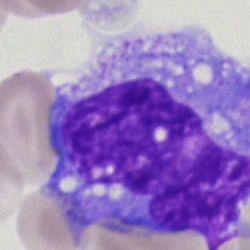

Specimen: bone marrow smear.
Classification: monocyte.